Bone marrow smear:
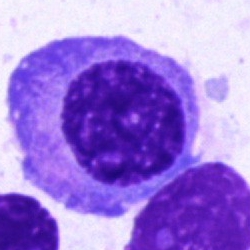
{"cell_type": "plasma cell"}